Bone marrow aspirate smear · 250 by 250 pixels:
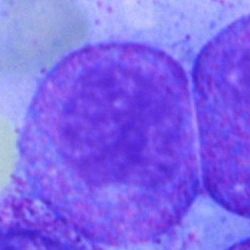
Cell — progranulocyte.